250×250 px; bone marrow smear
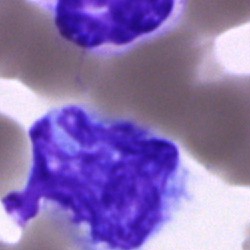

Morphology consistent with a monocyte.